Bone marrow aspirate smear; brightfield, 40× oil-immersion objective — 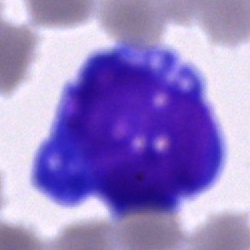
Morphology consistent with a blast.